Peripheral blood film: 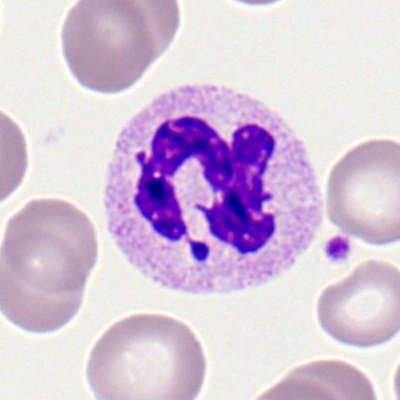

Morphological class = polymorphonuclear neutrophil.